May-Grünwald-Giemsa stain. Bone marrow smear
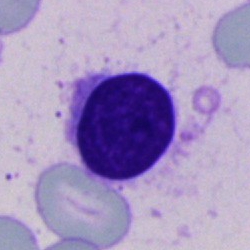Specimen: bone marrow smear.
Morphological class: artefact.